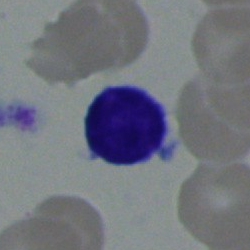

{"cell_type": "lymphocyte", "lineage": "lymphoid"}